Peripheral blood film
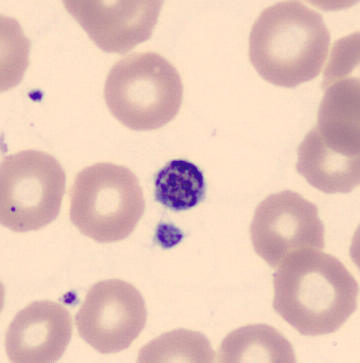
Classification = platelet (thrombocyte).